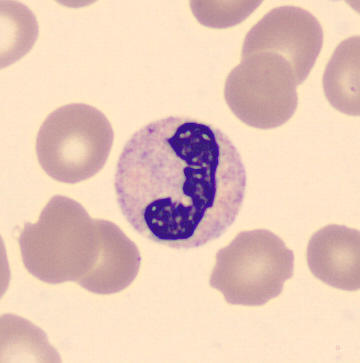 Morphology → stab cell.

Cropped around one cell. Peripheral blood smear.